40× objective, oil immersion; bone marrow smear; 250 by 250 pixels
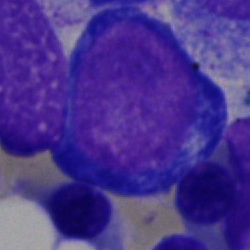

Cell type: proerythroblast.